Bone marrow aspirate smear:
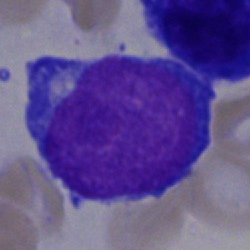
Q: What cell is this?
A: It is a blast.